Bone marrow aspirate smear.
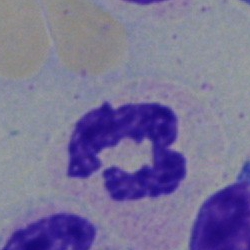

A polymorphonuclear neutrophil.